Pappenheim-stained; single-cell crop; bone marrow aspirate smear.
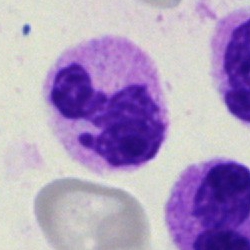
This is a neutrophil (segmented).